Bone marrow smear. 250 by 250 pixels. Single-cell crop.
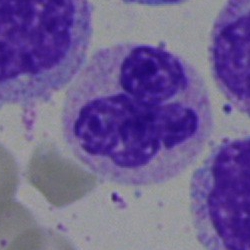 Cell at the center identified as a segmented neutrophil.